Bone marrow aspirate smear. Field centered on one cell
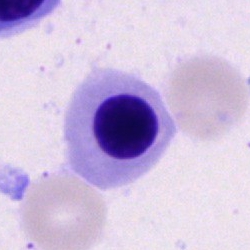

Cell: normoblast.